Bone marrow aspirate smear:
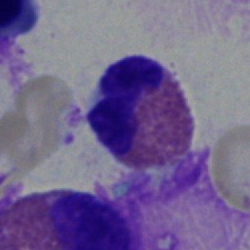 {"cell_type": "eosinophilic granulocyte", "lineage": "myeloid"}